May-Grünwald-Giemsa/Pappenheim stain; bone marrow smear — 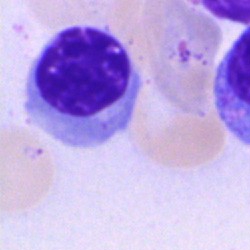
This is a nucleated red cell.